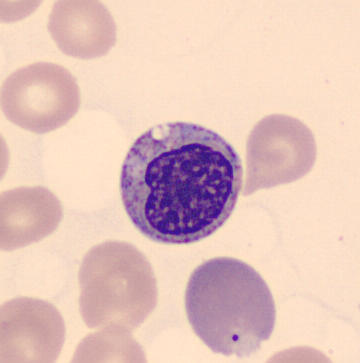

{"cell_type": "myelocyte", "lineage": "myeloid"}